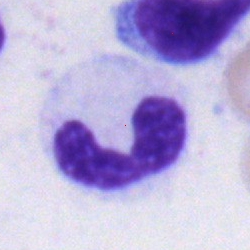Specimen: bone marrow aspirate smear.
Classification: neutrophil (band).
Lineage: myeloid.